Pappenheim-stained; bone marrow aspirate smear:
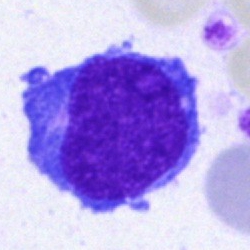 Specimen: bone marrow smear.
Cell: blast.